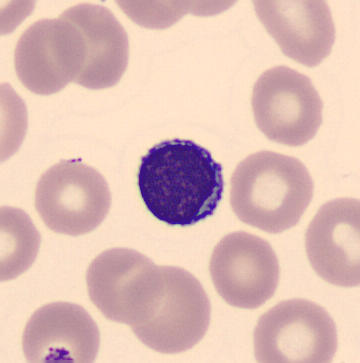Impression — lymphocyte.